Bone marrow smear: 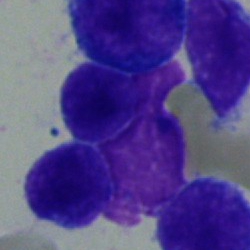
Cell — blast.